Bone marrow aspirate smear. 250 by 250 pixels:
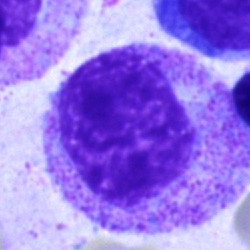

Specimen: bone marrow aspirate smear.
Cell: myelocyte.
Lineage: myeloid.